Bone marrow aspirate smear: 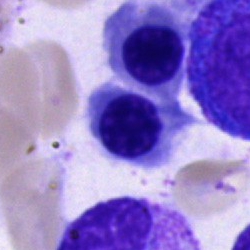
Morphology — normoblast.